Peripheral blood smear
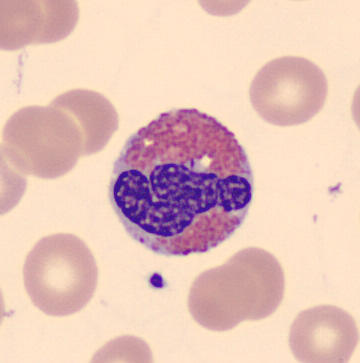Eosinophilic granulocyte.